Bone marrow smear.
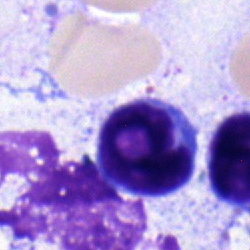This is a lymphocyte.